Bone marrow smear: 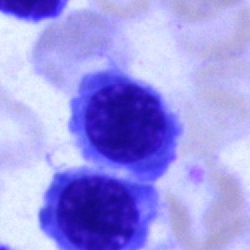Morphology consistent with an erythroblast.